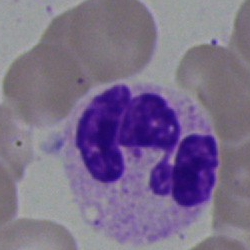 Cell: segmented neutrophil.